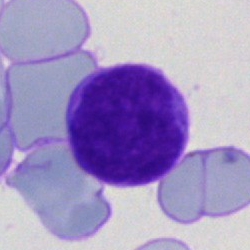
Classification — blast.